Peripheral blood film. CellaVision DM96 digital cell image. Image size 360×363.
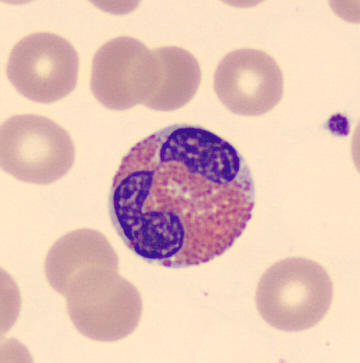
The cell shown is an eosinophil.